Bone marrow aspirate smear.
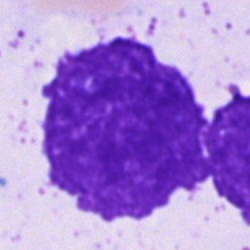

Morphological class: artifact.